Bone marrow aspirate smear · cell of interest centered in the field
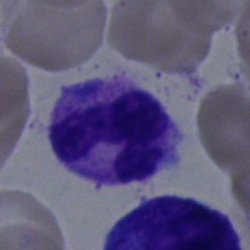 A neutrophil (segmented).